250×250 px. Bone marrow smear. Pappenheim-stained — 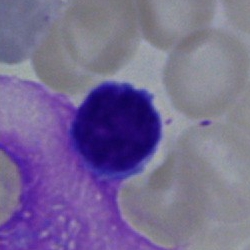Classification = lymphocyte.